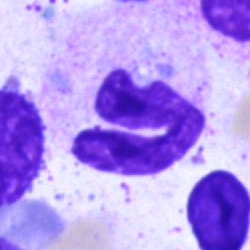

Showing a neutrophil (segmented).